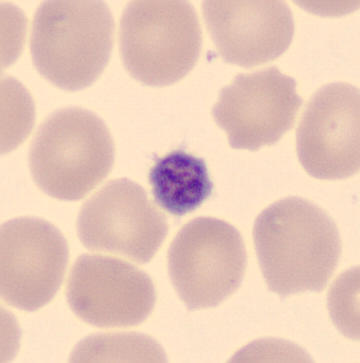

Specimen: peripheral blood film.
Cell type: thrombocyte.